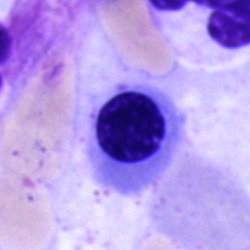

Specimen: bone marrow aspirate smear.
Cell: normoblast.